Bone marrow smear — 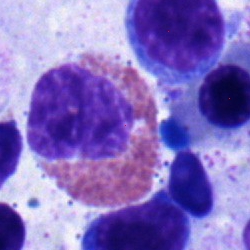 Eosinophilic granulocyte.